Bone marrow aspirate smear — 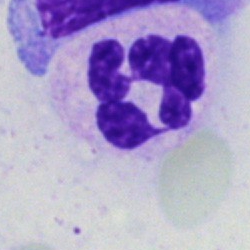

The cell shown is a polymorphonuclear neutrophil.